400×400 px · peripheral blood smear:
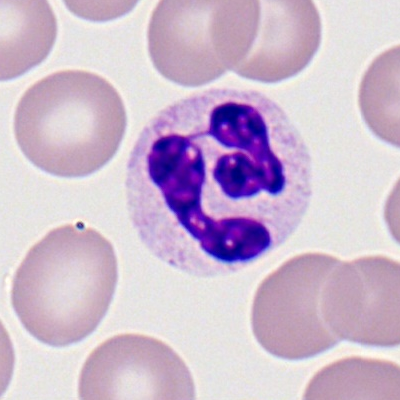Showing a neutrophil (segmented).